250×250 px; bone marrow smear.
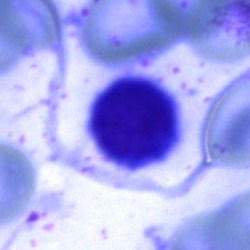
An unidentifiable cell.